Bone marrow aspirate smear — 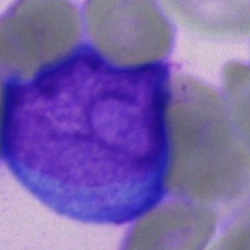

A blast.